Bone marrow smear: 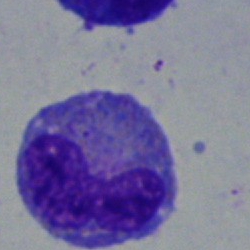 Impression → metamyelocyte.